250×250 · bone marrow smear: 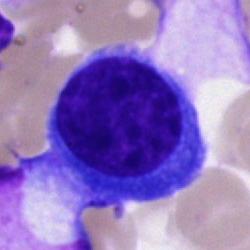Specimen: bone marrow smear.
Morphological class: lymphocyte (immature).